Bone marrow aspirate smear. 250 by 250 pixels. Brightfield microscopy, 40× oil immersion — 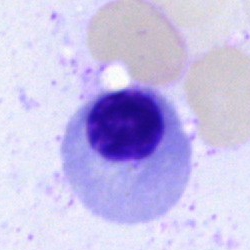

The classification is erythroblast.